Brightfield microscopy, 40× oil immersion. Bone marrow smear — 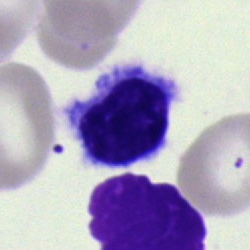Morphology → lymphocyte.